Brightfield, 40× oil-immersion objective; bone marrow aspirate smear; May-Grünwald-Giemsa stain.
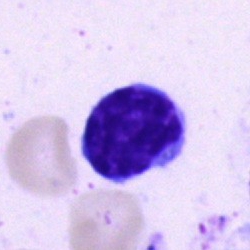

Morphology consistent with a lymphocyte.